Bone marrow smear:
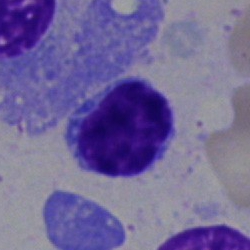Q: Which cell type is shown here?
A: It is a lymphocyte.